Bone marrow aspirate smear:
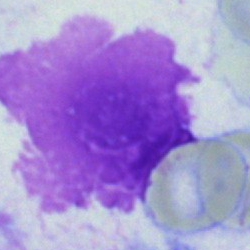

Cell type — artefact.